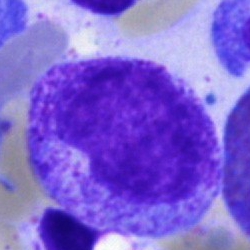 {"cell_type": "progranulocyte", "lineage": "myeloid"}